Cropped around one cell; bone marrow aspirate smear
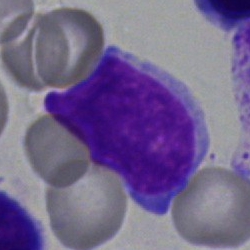
The cell shown is a blast.